Peripheral blood film
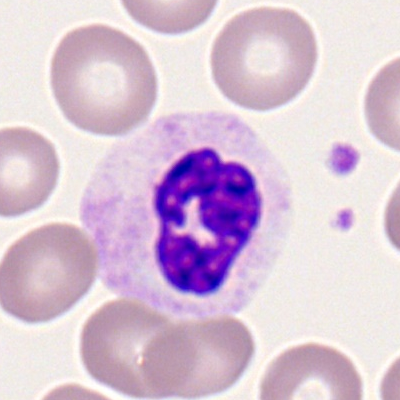 Specimen: peripheral blood smear.
Cell type: neutrophil (segmented).
Lineage: myeloid.